Bone marrow aspirate smear.
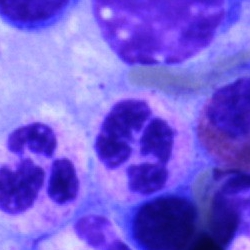Specimen: bone marrow aspirate smear.
Morphological class: polymorphonuclear neutrophil.
Lineage: myeloid.